Bone marrow smear.
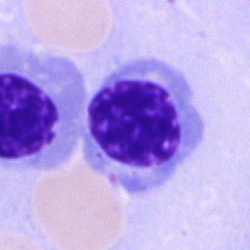 Q: What type of cell is this?
A: It is a nucleated red cell.